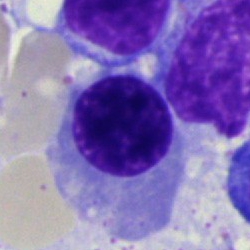The cell type is nucleated red cell.